Bone marrow smear; field centered on one cell; 250×250 px:
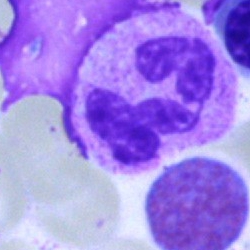The morphological class is polymorphonuclear neutrophil.